40× objective, oil immersion. Bone marrow smear:
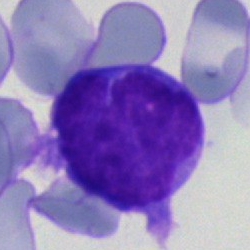{"cell_type": "blast"}